Peripheral blood film: 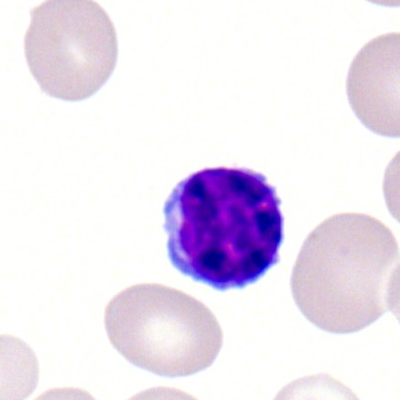 Q: What type of cell is this?
A: An atypical lymphocyte.